Bone marrow aspirate smear: 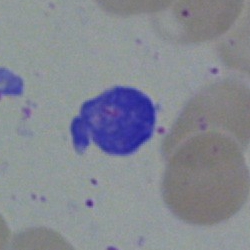

Cell — artifact.